Field centered on one cell · peripheral blood smear
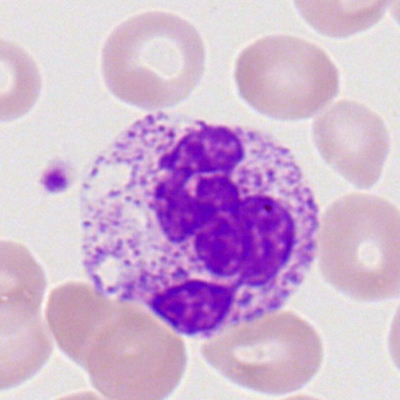
The classification is polymorphonuclear neutrophil.